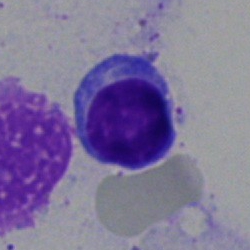
A lymphocyte.